250×250 · 40× objective, oil immersion · bone marrow aspirate smear:
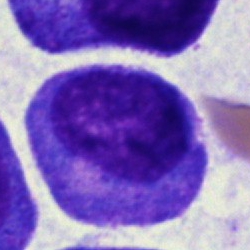
Specimen: bone marrow smear.
Cell: myelocyte.
Lineage: myeloid.